Bone marrow smear; May-Grünwald-Giemsa stain; brightfield microscopy, 40× oil immersion: 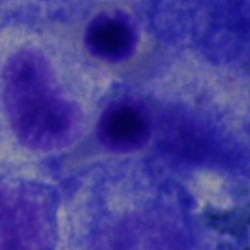

Q: What is shown here?
A: An artifact.